Field centered on one cell; bone marrow smear — 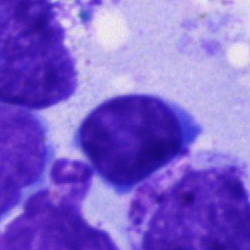

Specimen: bone marrow smear.
Cell type: unidentifiable cell.